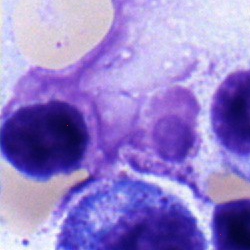Single-cell crop from a bone marrow smear: lymphocyte.